40× oil immersion; bone marrow aspirate smear — 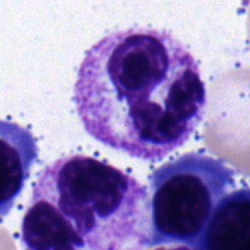

Q: Identify the cell.
A: It is a segmented neutrophil.